Image size 250×250; bone marrow aspirate smear:
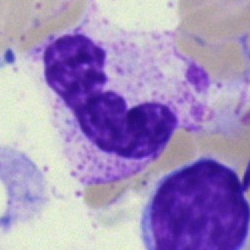

Morphology consistent with a polymorphonuclear neutrophil.